Bone marrow aspirate smear: 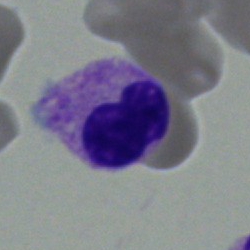This is a stab cell.